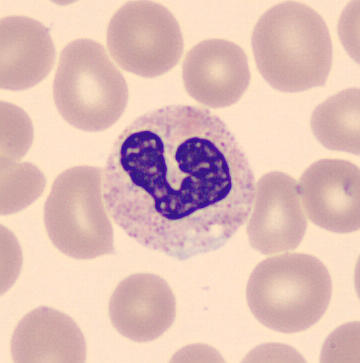
Specimen: peripheral blood film.
Classification: neutrophil (segmented).